Bone marrow aspirate smear: 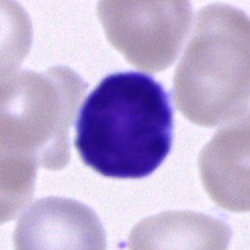

Q: What cell is this?
A: Lymphocyte.